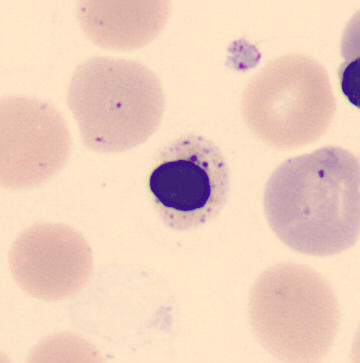

Peripheral blood smear.
Impression → erythroblast.